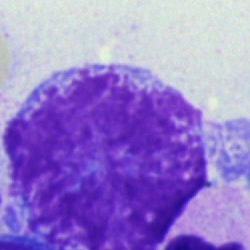Specimen: bone marrow aspirate smear.
Cell type: artefact.